May-Grünwald-Giemsa stain. Bone marrow smear:
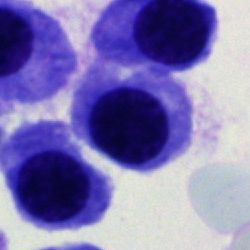This is a nucleated red cell.